Peripheral blood film · image size 400×400.
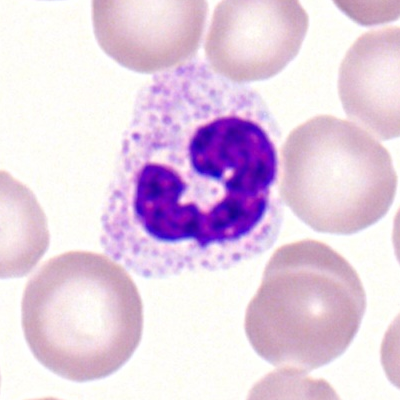
Q: What is the morphological classification of this cell?
A: This is a neutrophil (segmented).